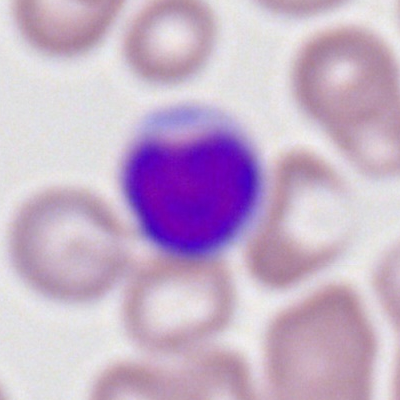The cell is lymphocyte.